Bone marrow smear. 250×250. May-Grünwald-Giemsa/Pappenheim stain:
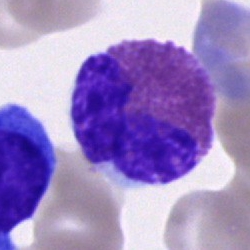

An eosinophilic granulocyte.